Bone marrow aspirate smear:
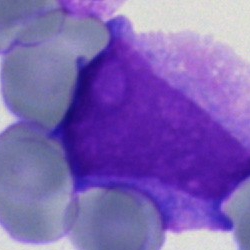
Specimen: bone marrow smear.
Cell: blast cell.